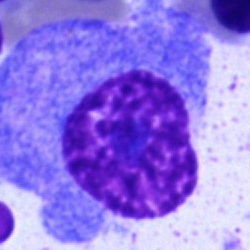 Q: Which cell type is shown here?
A: It is a plasma cell.